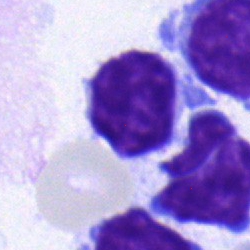 A lymphocyte.